Bone marrow aspirate smear.
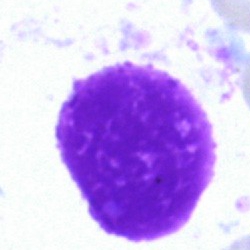

Morphology → artifact.